Bone marrow smear — 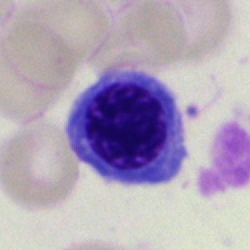
Classification: normoblast.